Bone marrow smear:
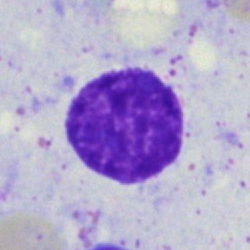Q: What is shown here?
A: Artefact.